Bone marrow aspirate smear. Pappenheim-stained — 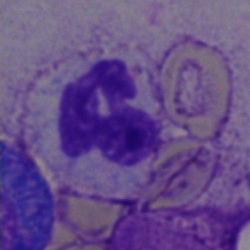
Cell type: neutrophil (segmented).